Romanowsky stain; peripheral blood smear:
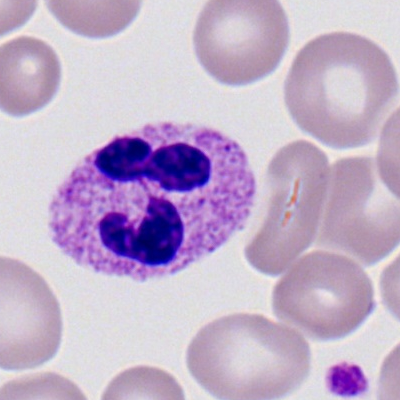

Q: What type of cell is this?
A: A neutrophil (segmented).